May-Grünwald-Giemsa stain · bone marrow smear · 250×250 px: 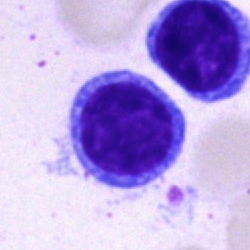 Impression → lymphocyte.